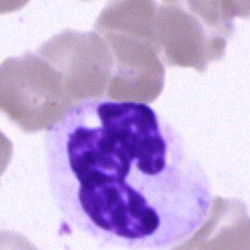 {"cell_type": "neutrophil (segmented)", "lineage": "myeloid"}